Bone marrow aspirate smear. 250×250 px:
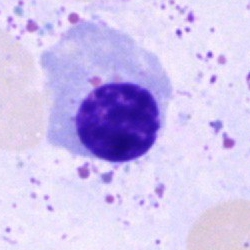 Morphology — normoblast.